Cropped around one cell; peripheral blood smear; M8 digital microscope (Precipoint), 100× oil immersion — 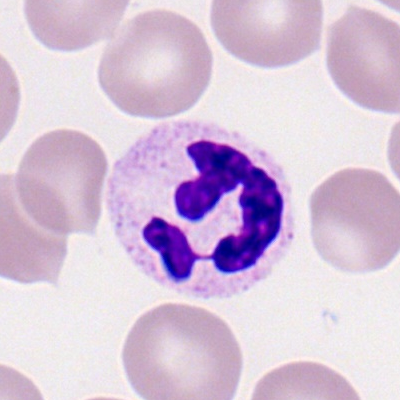

Cell at the center identified as a segmented neutrophil.